CellaVision DM96 · peripheral blood smear: 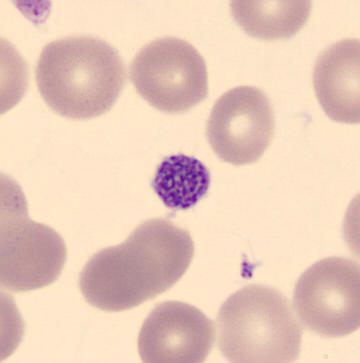 Classification: thrombocyte.